Brightfield microscopy, 40× oil immersion. Bone marrow smear: 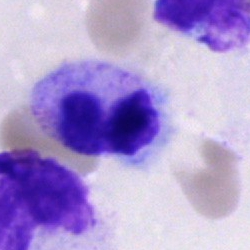Cell type: polymorphonuclear neutrophil.